Bone marrow smear. 250×250 px — 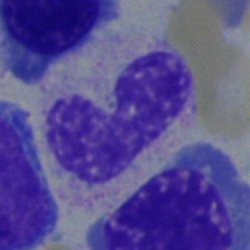
This is a band-form neutrophil.